Bone marrow aspirate smear: 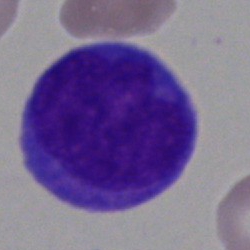
{"cell_type": "blast"}